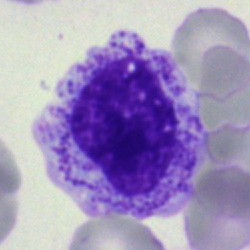{"cell_type": "myelocyte"}